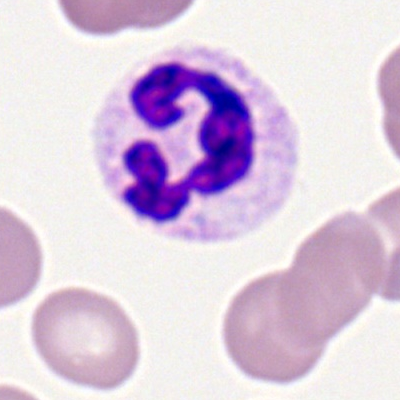{"cell_type": "segmented neutrophil", "lineage": "myeloid"}